250×250 px; cropped around one cell; bone marrow aspirate smear: 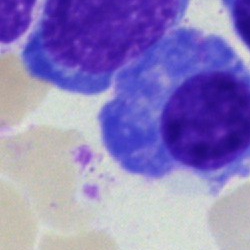

Specimen: bone marrow smear.
Morphological class: plasma cell.